Bone marrow aspirate smear. 40× objective, oil immersion — 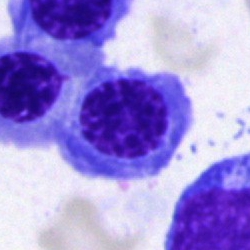 The cell shown is a normoblast.